Bone marrow aspirate smear:
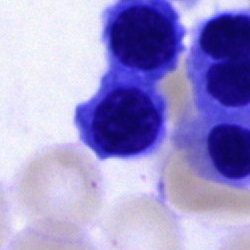
Specimen: bone marrow smear.
Morphological class: normoblast.
Lineage: erythroid.